Bone marrow smear — 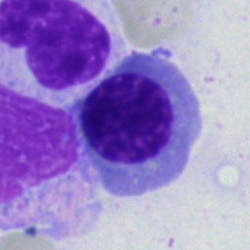

Morphological class — normoblast.